Bone marrow aspirate smear — 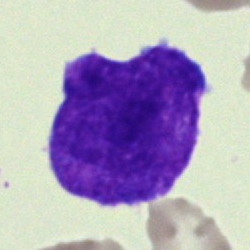Morphology — blast.